Pappenheim-stained · bone marrow smear.
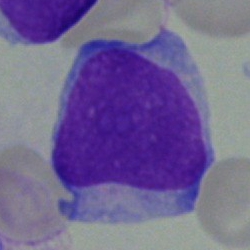 Morphology consistent with a blast cell.